Bone marrow smear. Single-cell crop. Pappenheim-stained.
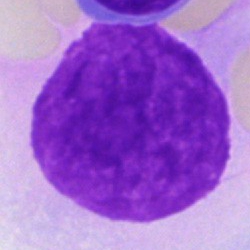 Q: What is shown here?
A: An artefact.